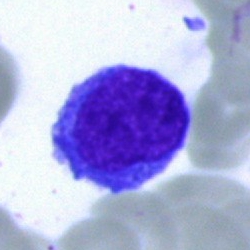Q: Which cell type is shown here?
A: Blast cell.